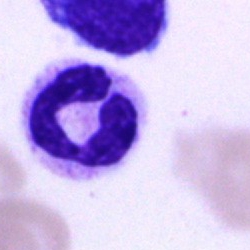

A polymorphonuclear neutrophil.